Cell of interest centered in the field. Image size 250×250. Bone marrow aspirate smear
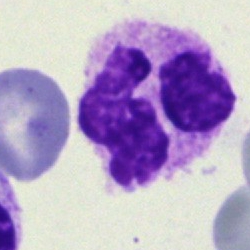
A polymorphonuclear neutrophil.